Peripheral blood film
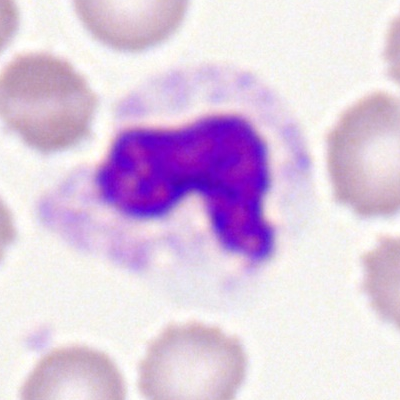 The cell type is stab cell.